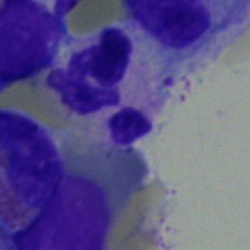 Single-cell crop from a bone marrow smear: segmented neutrophil.